Bone marrow smear · 40× objective, oil immersion · single-cell crop.
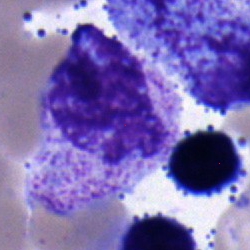 Q: What cell is this?
A: A myelocyte.